Bone marrow aspirate smear — 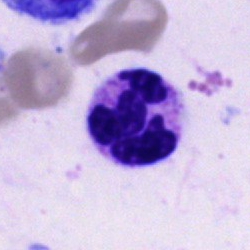 Polymorphonuclear neutrophil.